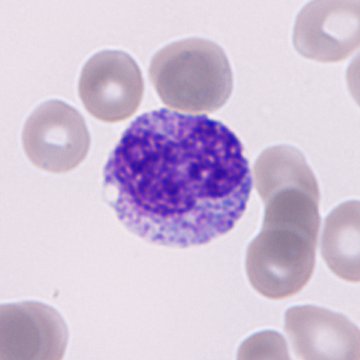
Showing a granulocyte precursor. Peripheral blood smear.